Brightfield microscopy, 40× oil immersion. Field centered on one cell. Bone marrow smear: 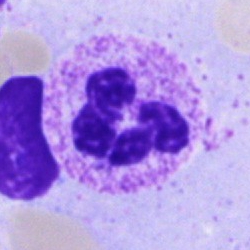
Cell at the center identified as a segmented neutrophil.